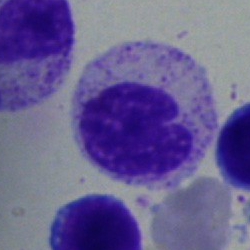
Morphology → myelocyte.